Bone marrow smear:
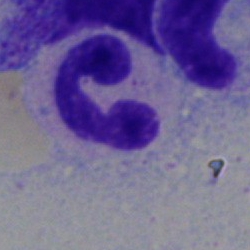Specimen: bone marrow aspirate smear.
Morphological class: neutrophil (segmented).
Lineage: myeloid.